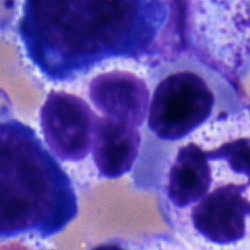 Impression — neutrophil (segmented).